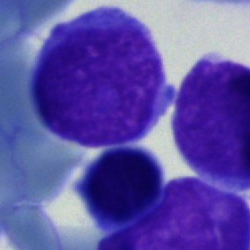 Impression — blast.